Bone marrow smear; brightfield microscopy, 40× oil immersion — 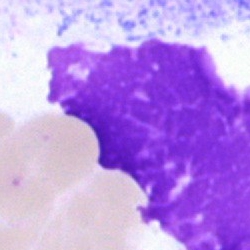
Morphology → artefact.